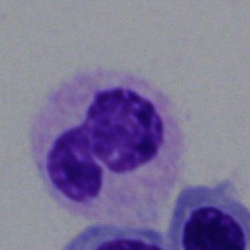 Q: What type of cell is this?
A: This is a neutrophil (segmented).